Bone marrow smear.
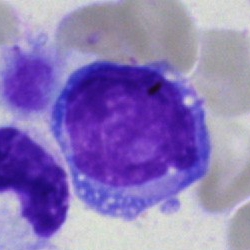
{"cell_type": "blast"}